May-Grünwald-Giemsa stain · cropped around one cell · bone marrow aspirate smear.
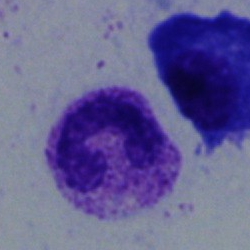
This is a band neutrophil.